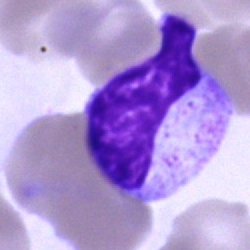 Morphological class — metamyelocyte.